Bone marrow aspirate smear — 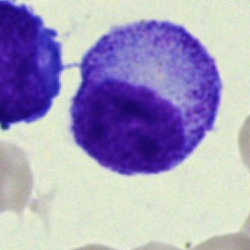

Q: What cell is this?
A: It is a myelocyte.